Brightfield microscopy, 40× oil immersion; bone marrow aspirate smear — 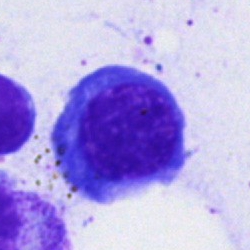Showing a nucleated red blood cell.